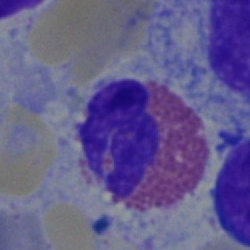
Morphology → eosinophil.